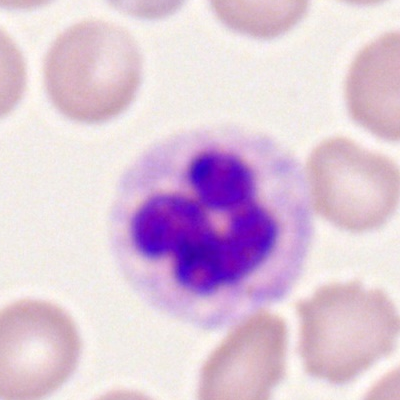

This is a polymorphonuclear neutrophil.